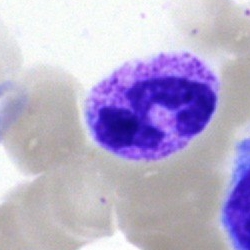

Cell at the center identified as a neutrophil (segmented).